Bone marrow aspirate smear
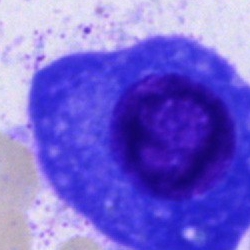

Impression → plasma cell.